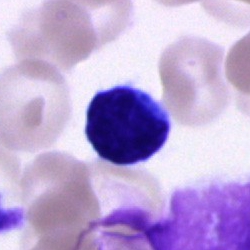 A lymphocyte on a bone marrow smear.